Peripheral blood film; 400 by 400 pixels; cropped around one cell.
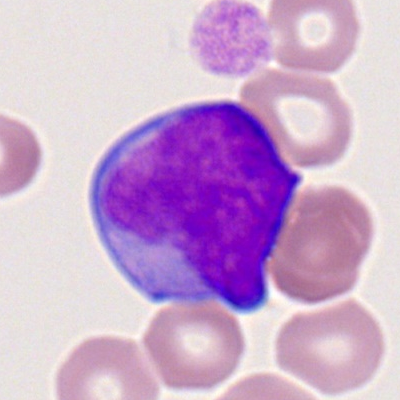

Q: What is the morphological classification of this cell?
A: A myeloblast.